May-Grünwald-Giemsa-stained · imaged on a CellaVision DM96 analyser · peripheral blood film.
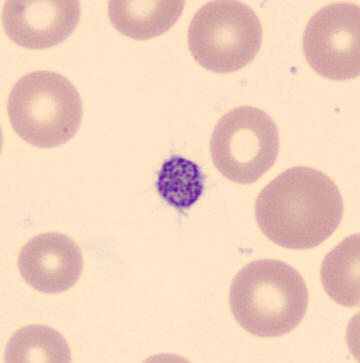

Platelet.